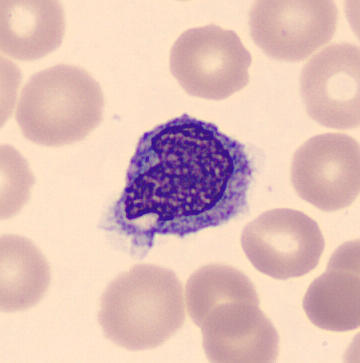 The morphological class is monocyte. Peripheral blood smear; imaged on a CellaVision DM96 analyser.